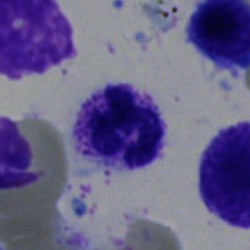
{"cell_type": "segmented neutrophil"}